Bone marrow aspirate smear
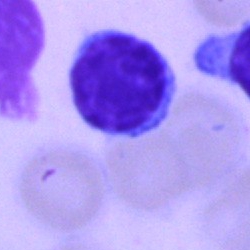 Morphological class: lymphocyte.